May-Grünwald-Giemsa stain · bone marrow smear · brightfield, 40× oil-immersion objective — 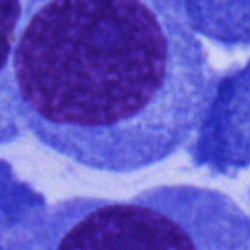Showing a plasma cell.